Single-cell crop · bone marrow smear · MGG-stained — 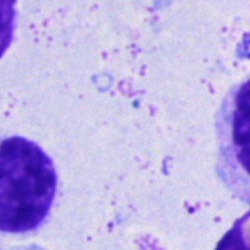Impression → artefact.